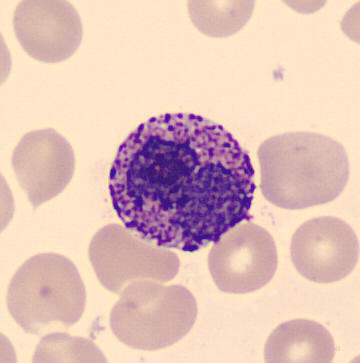
Classification = basophil.
Peripheral blood film.